MGG-stained; bone marrow smear:
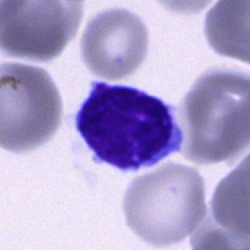 Morphological class — lymphocyte.